250×250 px · bone marrow aspirate smear: 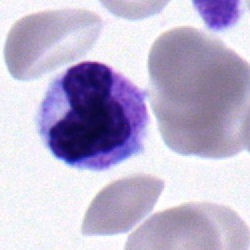
Q: What is shown here?
A: This is a band-form neutrophil.